Bone marrow aspirate smear.
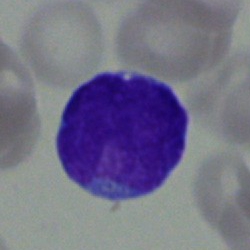
Q: What is the morphological classification of this cell?
A: Blast cell.